Peripheral blood smear: 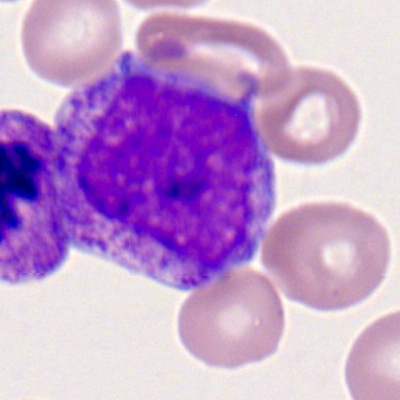Progranulocyte.